Image size 250×250. Bone marrow aspirate smear
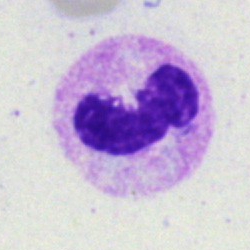 Morphology — segmented neutrophil.